Bone marrow aspirate smear.
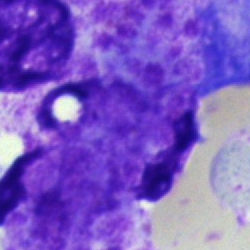 Cell at the center identified as an artefact.